Bone marrow smear; 250×250 px
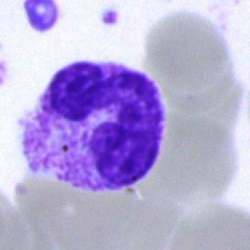Morphology → eosinophilic granulocyte.